Bone marrow aspirate smear · 250×250 px — 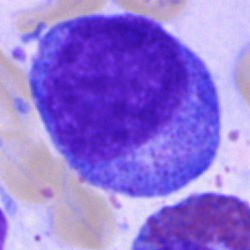 Specimen: bone marrow smear.
Cell type: promyelocyte.